Bone marrow aspirate smear — 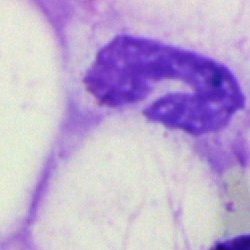Morphology consistent with a polymorphonuclear neutrophil.